Bone marrow smear: 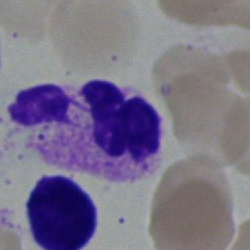 Classification — basophil.